Bone marrow smear — 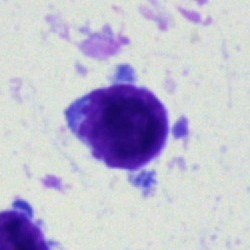 Q: Identify the cell.
A: A lymphocyte.